Cropped around one cell. Bone marrow aspirate smear. 250×250
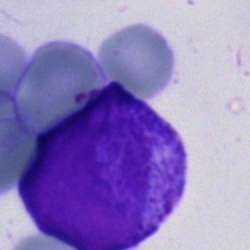 The cell type is blast cell.